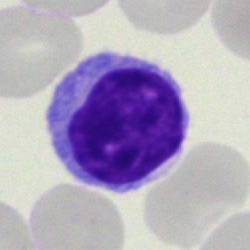 Specimen: bone marrow smear.
Classification: lymphocyte.
Lineage: lymphoid.